Bone marrow aspirate smear.
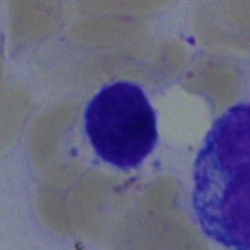
The cell type is lymphocyte.